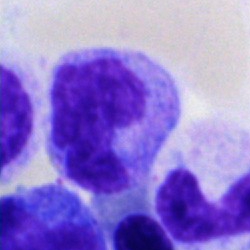 Specimen: bone marrow aspirate smear.
Cell type: monocyte.
Lineage: myeloid.